Bone marrow smear:
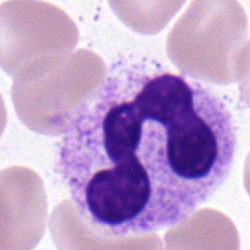
Morphological class = neutrophil (segmented).